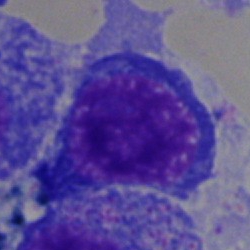Showing an erythroblast.